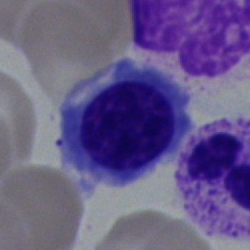
Specimen: bone marrow smear.
Cell type: nucleated red cell.